May-Grünwald-Giemsa stain. Bone marrow smear. Cell of interest centered in the field.
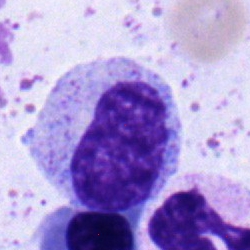Showing a metamyelocyte.